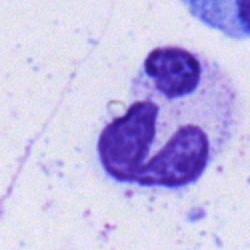
Specimen: bone marrow aspirate smear.
Cell type: neutrophil (segmented).
Lineage: myeloid.